Cropped around one cell · peripheral blood film
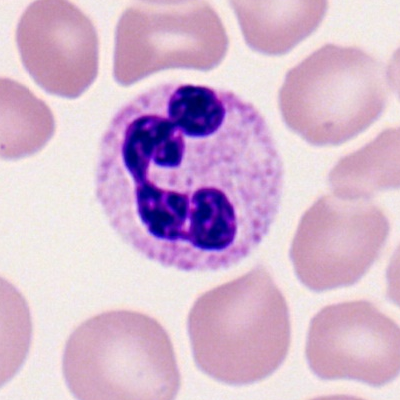 Cell at the center identified as a polymorphonuclear neutrophil.